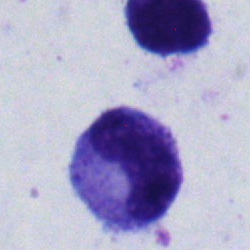 This is a metamyelocyte.